Bone marrow aspirate smear:
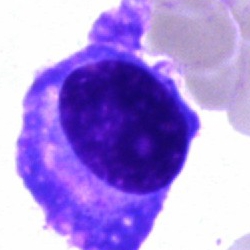

Morphology → plasma cell.